250×250 px · bone marrow smear · brightfield microscopy, 40× oil immersion — 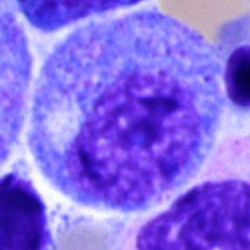 Cell at the center identified as a progranulocyte.